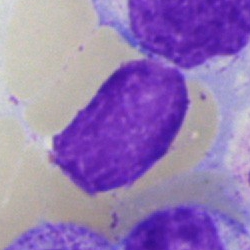
Cell type — artifact.